Bone marrow aspirate smear · 40× objective, oil immersion:
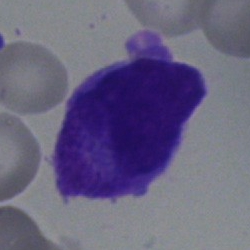 The cell shown is a blast.